Bone marrow aspirate smear.
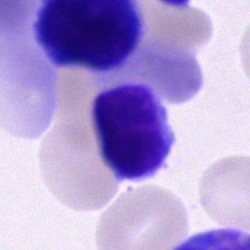Specimen: bone marrow aspirate smear.
Classification: lymphocyte.
Lineage: lymphoid.